Bone marrow aspirate smear. Single-cell crop: 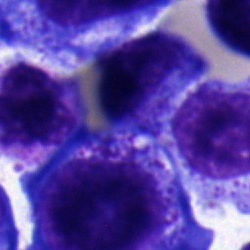
Impression → myelocyte.